Bone marrow smear · MGG-stained · image size 250×250: 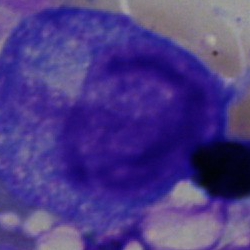 Cell at the center identified as a progranulocyte.